Bone marrow smear:
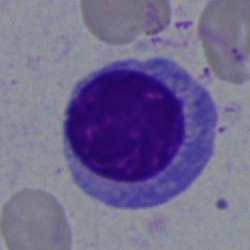

A normoblast.